Bone marrow aspirate smear: 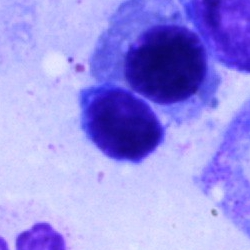 The cell is nucleated red cell.